Bone marrow smear
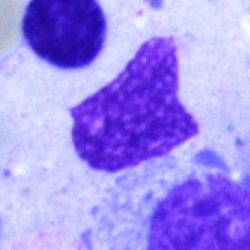 Specimen: bone marrow aspirate smear.
Cell type: artifact.